40× oil immersion; bone marrow smear; 250×250 px:
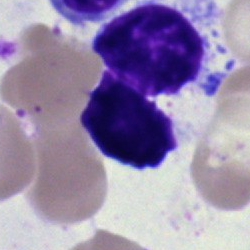
An artefact.